Bone marrow smear.
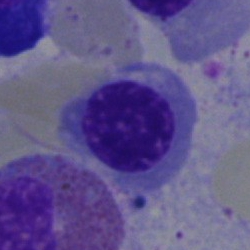
Morphology consistent with a nucleated red cell.